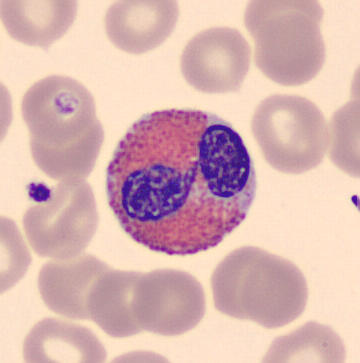Peripheral blood smear. Cell = eosinophilic granulocyte.